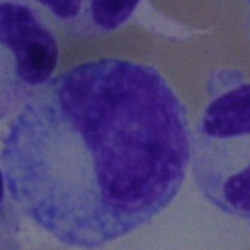
Cell = metamyelocyte.